Bone marrow smear
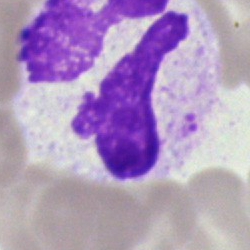

Morphology → neutrophil (segmented).